Bone marrow smear; brightfield, 40× oil-immersion objective — 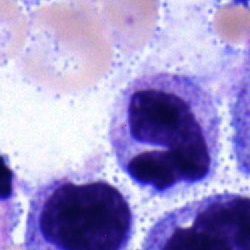

Specimen: bone marrow smear.
Classification: neutrophil (segmented).
Lineage: myeloid.